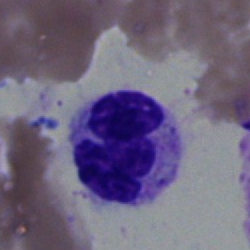
Specimen: bone marrow smear.
Morphological class: neutrophil (segmented).
Lineage: myeloid.